Bone marrow smear: 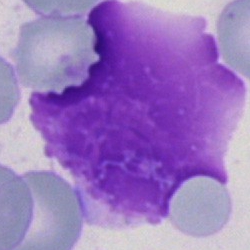
Q: What is shown here?
A: This is an artifact.